Brightfield, 40× oil-immersion objective · bone marrow aspirate smear.
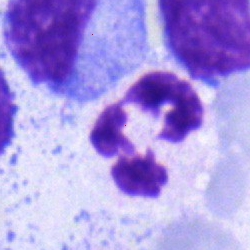

Specimen: bone marrow smear.
Cell: segmented neutrophil.
Lineage: myeloid.